Bone marrow aspirate smear — 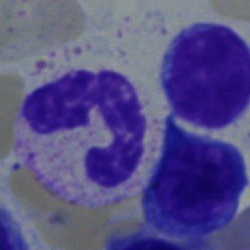 Cell type: segmented neutrophil.